Bone marrow smear.
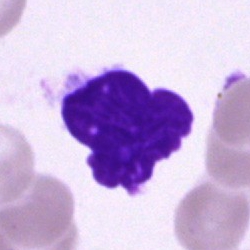

Impression → artifact.